250×250. Bone marrow smear — 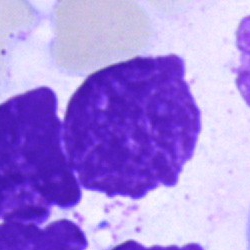
Cell type: artifact.